Bone marrow aspirate smear — 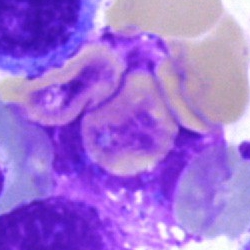

This is an artifact.